Bone marrow aspirate smear
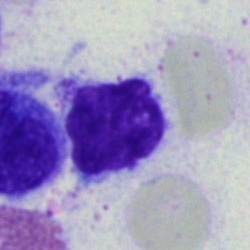 Morphology → artefact.